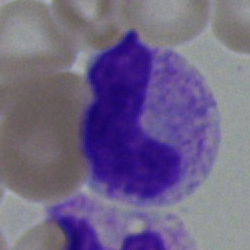Cell: stab cell.